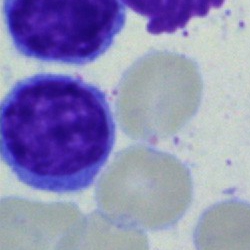 Showing a lymphocyte.